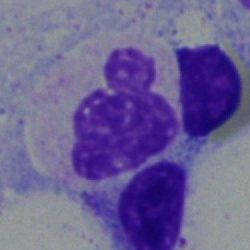This is a polymorphonuclear neutrophil.